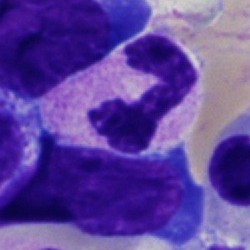Morphology consistent with a segmented neutrophil.